Bone marrow aspirate smear — 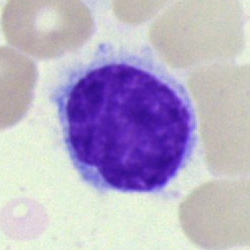 Q: What is shown here?
A: A hairy cell.